Bone marrow aspirate smear — 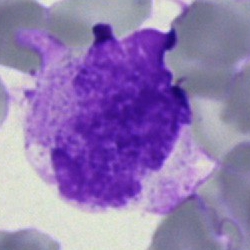 Artifact.